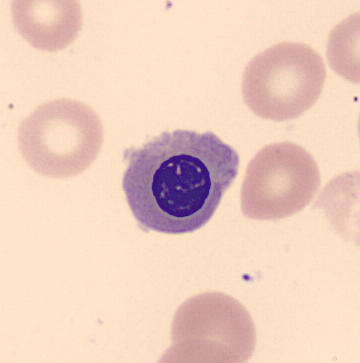

A nucleated red blood cell.

Image: Peripheral blood film · automated cell imaging (CellaVision DM96).